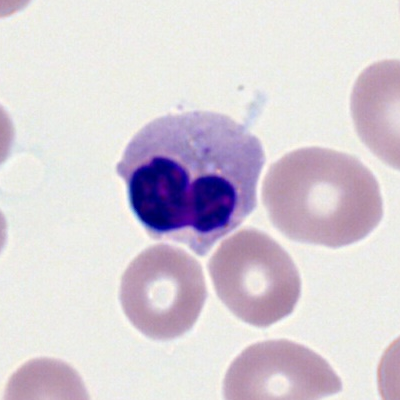

Impression → nucleated red cell.